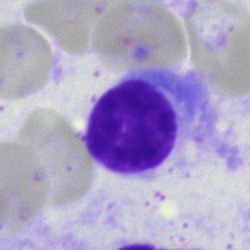
Cell = lymphocyte.